250×250 px · cell of interest centered in the field · bone marrow smear: 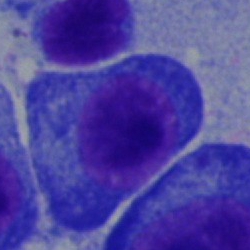The cell shown is a plasmacyte.